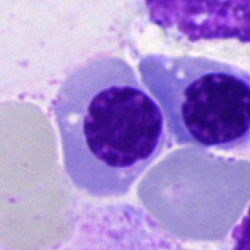 Specimen: bone marrow aspirate smear.
Cell: erythroblast.